Bone marrow aspirate smear · MGG-stained:
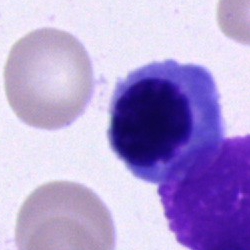 Specimen: bone marrow smear.
Classification: normoblast.
Lineage: erythroid.